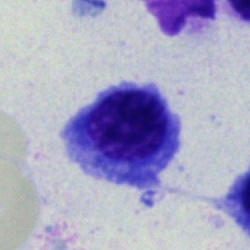

A nucleated red cell on a bone marrow smear.